Bone marrow aspirate smear:
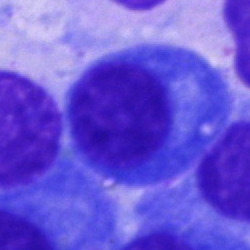

Morphology consistent with a plasmacyte.